Peripheral blood film.
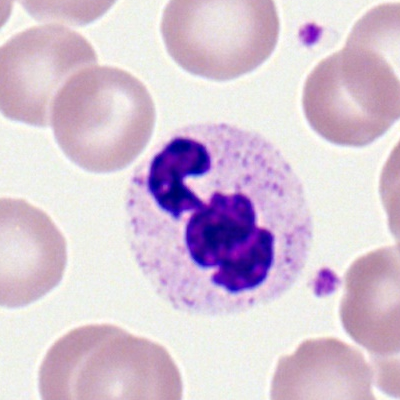 The cell shown is a polymorphonuclear neutrophil.